Bone marrow aspirate smear: 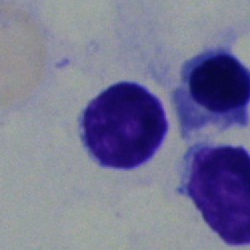

The cell shown is a lymphocyte.